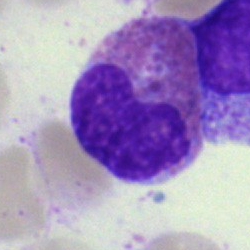This is an eosinophilic granulocyte.